Bone marrow smear; MGG-stained — 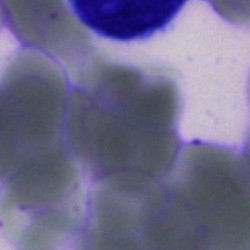 Morphological class: artifact.